250×250 px · 40× oil immersion · bone marrow smear — 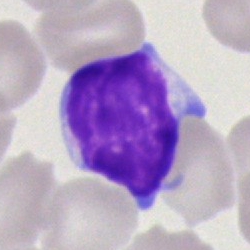
Cell at the center identified as a lymphocyte.